Bone marrow smear — 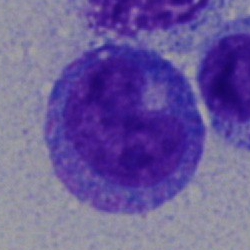Cell at the center identified as a promyelocyte.